Peripheral blood smear. 400 by 400 pixels. Romanowsky stain:
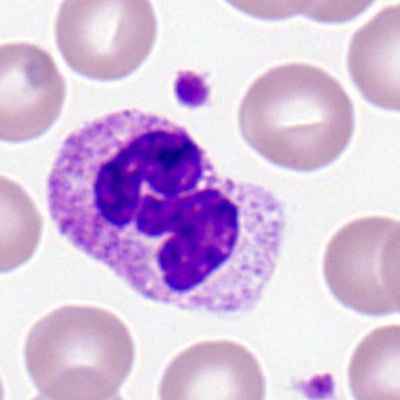Neutrophil (segmented).